Cell of interest centered in the field · image size 250×250 · bone marrow aspirate smear: 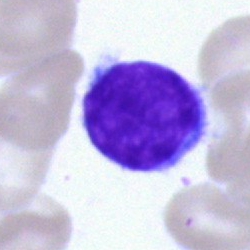
Cell type = lymphocyte.